Peripheral blood film:
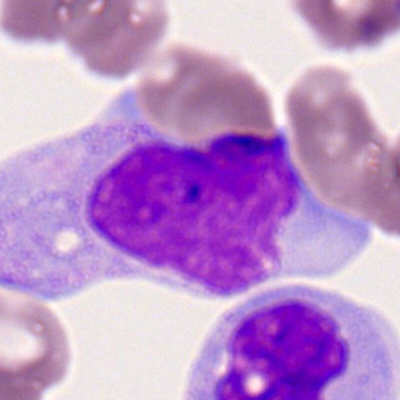Cell at the center identified as a monocyte.